Bone marrow aspirate smear — 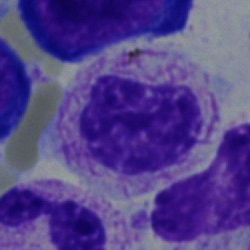

The cell is faggot cell.